Bone marrow aspirate smear:
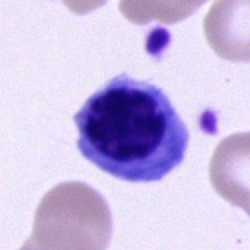
Impression — nucleated red cell.